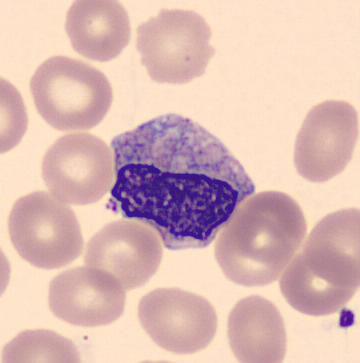 Metamyelocyte.

Peripheral blood film. May Grünwald-Giemsa stain. Imaged on a CellaVision DM96 analyser.